Bone marrow aspirate smear
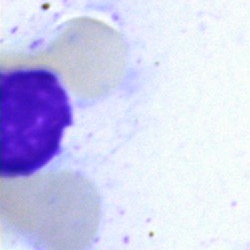 Impression → artefact.